Bone marrow smear: 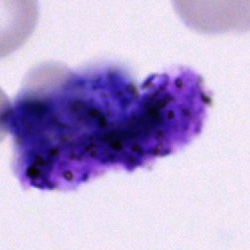
{"cell_type": "artifact"}